Pappenheim-stained · bone marrow smear · cell of interest centered in the field.
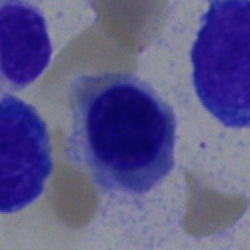
The cell type is normoblast.